Bone marrow smear; field centered on one cell
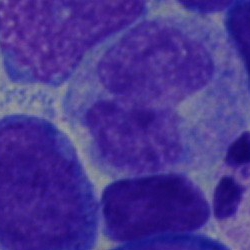

The cell type is monocyte.